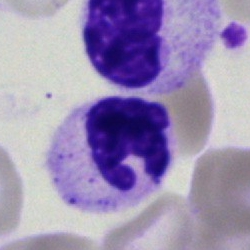
Bone marrow smear showing a neutrophil (segmented).